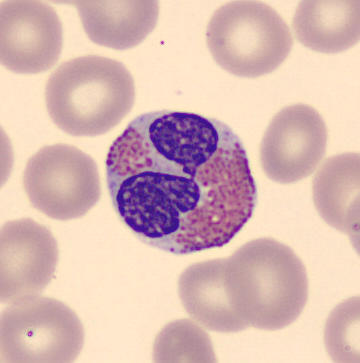 May-Grünwald-Giemsa-stained · peripheral blood film · CellaVision DM96 digital cell image. Morphological class = eosinophil.